Bone marrow aspirate smear. Pappenheim-stained — 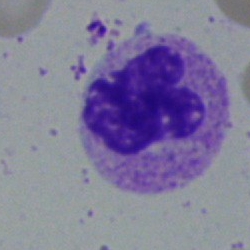Specimen: bone marrow aspirate smear.
Morphological class: segmented neutrophil.
Lineage: myeloid.